Bone marrow aspirate smear. Cell of interest centered in the field. Image size 250×250: 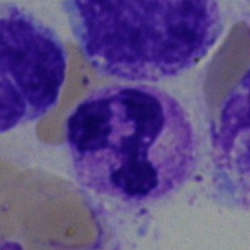 Specimen: bone marrow aspirate smear.
Cell type: segmented neutrophil.
Lineage: myeloid.